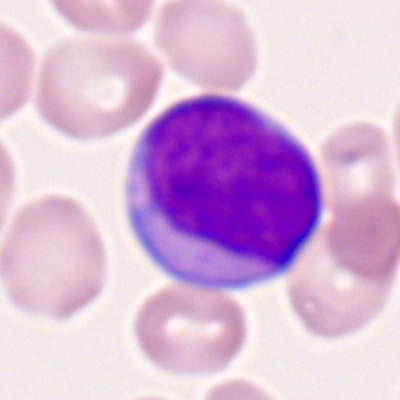
Cell type = myeloid blast.